Bone marrow smear — 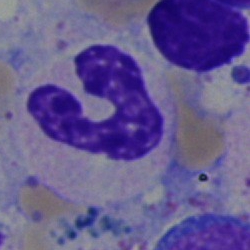
Specimen: bone marrow smear.
Morphological class: band neutrophil.
Lineage: myeloid.